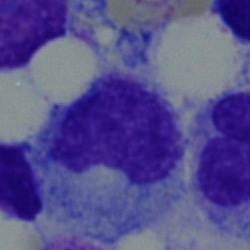 Cell — monocyte.